Bone marrow smear; field centered on one cell; 250 by 250 pixels: 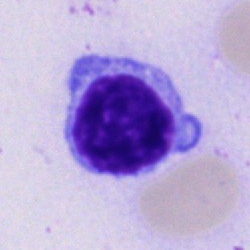Q: What is the morphological classification of this cell?
A: Lymphocyte.